250×250; bone marrow aspirate smear — 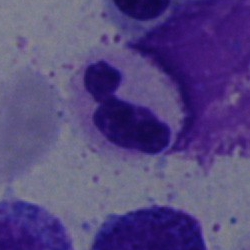
The classification is neutrophil (segmented).